40× oil immersion; bone marrow smear: 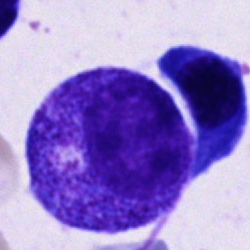

Specimen: bone marrow smear.
Classification: progranulocyte.